Bone marrow aspirate smear: 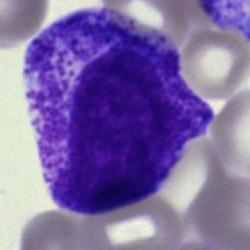

Specimen: bone marrow smear.
Cell: myelocyte.